Bone marrow aspirate smear
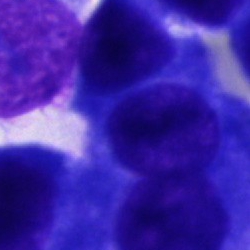
Cell type — other cell type.